250×250; bone marrow aspirate smear — 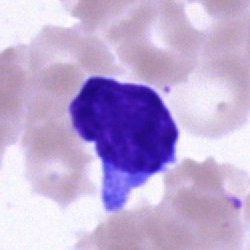

The cell is lymphocyte.